Bone marrow aspirate smear · 40× oil immersion — 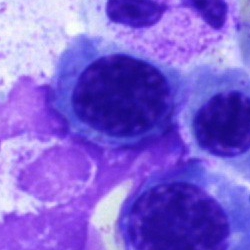
Cell at the center identified as a basophilic granulocyte.